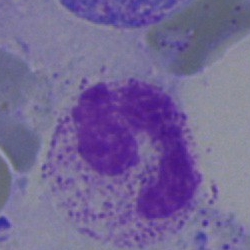Q: What type of cell is this?
A: Segmented neutrophil.